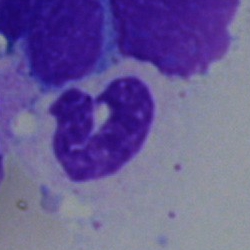
Classification: polymorphonuclear neutrophil.